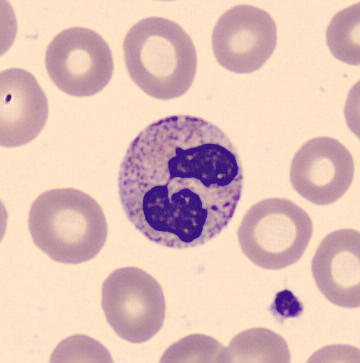
Neutrophil (segmented).